Bone marrow aspirate smear · 40× objective, oil immersion: 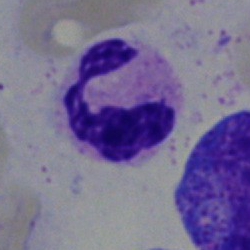

Impression — segmented neutrophil.